MGG-stained. Bone marrow smear
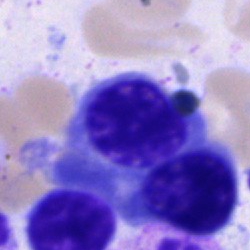

Cell = nucleated red blood cell.